Bone marrow aspirate smear — 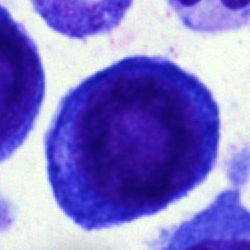 Cell type — proerythroblast.